Bone marrow aspirate smear
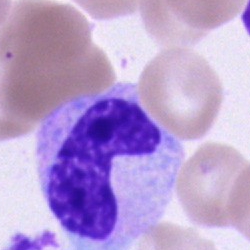

Impression → stab cell.